Bone marrow smear
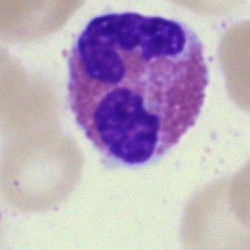
Specimen: bone marrow aspirate smear.
Cell type: eosinophilic granulocyte.
Lineage: myeloid.